Field centered on one cell; bone marrow smear; 40× objective, oil immersion — 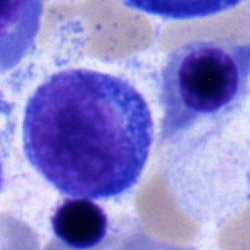A pronormoblast.